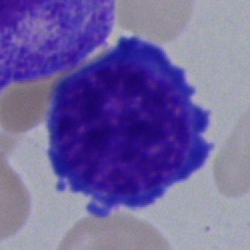 Cell = nucleated red cell.